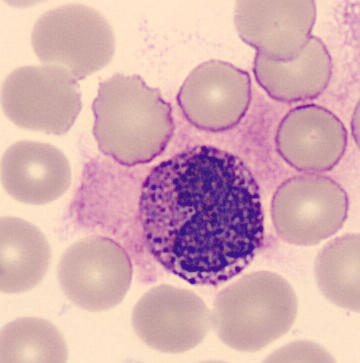 Impression → basophilic granulocyte.
Peripheral blood smear. May Grünwald-Giemsa stain.